Bone marrow smear — 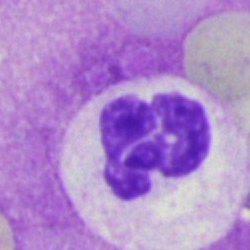

Impression — segmented neutrophil.